Bone marrow aspirate smear
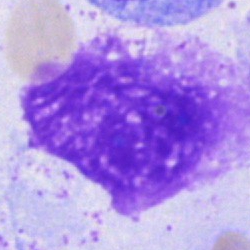

This is an artefact.